Bone marrow smear.
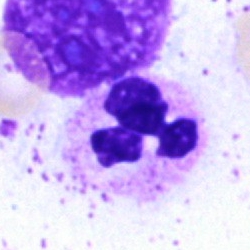 Impression → neutrophil (segmented).